Cropped around one cell; bone marrow aspirate smear — 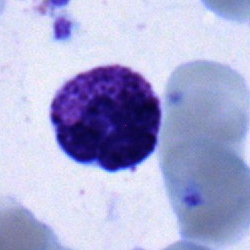

Morphology — polymorphonuclear neutrophil.